Bone marrow aspirate smear · 40× objective, oil immersion: 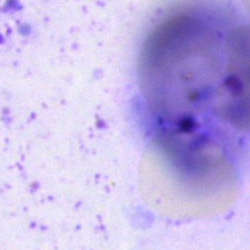

Morphology → artefact.